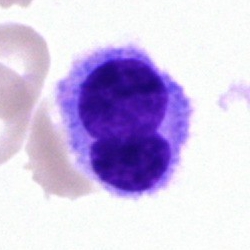This is a hairy cell.